Bone marrow aspirate smear — 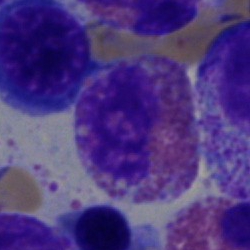

Specimen: bone marrow smear.
Cell: eosinophilic granulocyte.